Bone marrow smear: 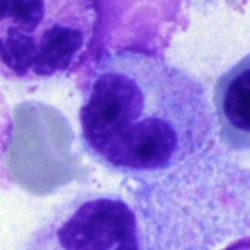

Specimen: bone marrow smear.
Classification: band-form neutrophil.
Lineage: myeloid.